40× objective, oil immersion · image size 250×250 · bone marrow aspirate smear:
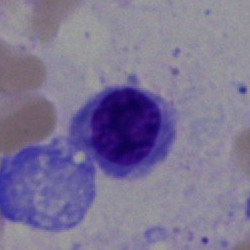 Morphology consistent with an erythroblast.